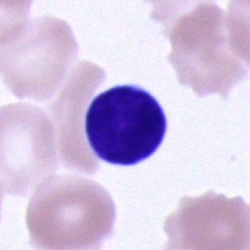
Impression → lymphocyte.